250×250; Pappenheim-stained; bone marrow aspirate smear:
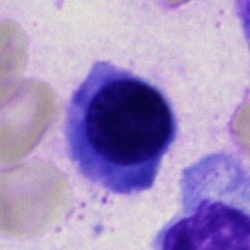 Q: What is the morphological classification of this cell?
A: A normoblast.